May-Grünwald-Giemsa stain · bone marrow aspirate smear: 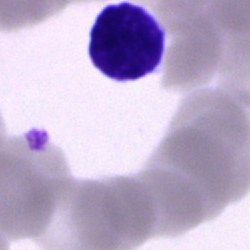
The cell shown is a lymphocyte.